Peripheral blood film.
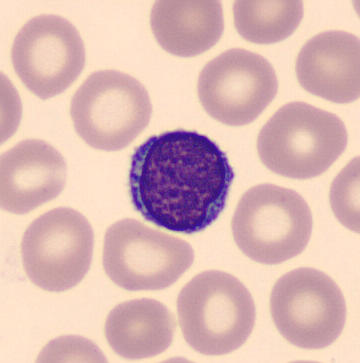 The cell shown is a lymphocyte.